Bone marrow aspirate smear; MGG-stained: 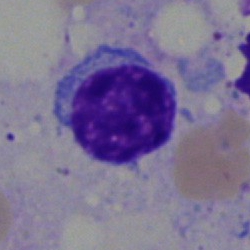{"cell_type": "lymphocyte", "lineage": "lymphoid"}